Bone marrow aspirate smear:
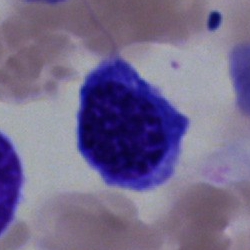
Impression — nucleated red cell.